Bone marrow aspirate smear
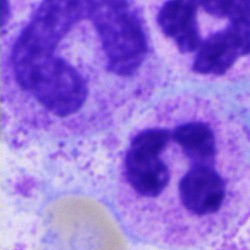 {"cell_type": "polymorphonuclear neutrophil", "lineage": "myeloid"}